Bone marrow smear — 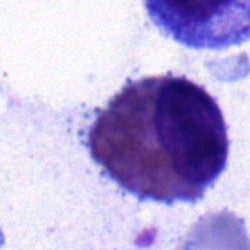

Showing an eosinophilic granulocyte.